Bone marrow smear
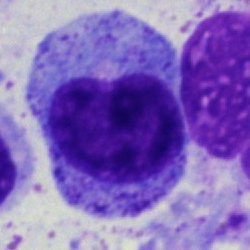 Promyelocyte.